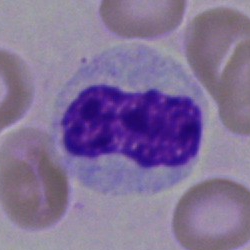
Q: What is shown here?
A: A metamyelocyte.